Bone marrow aspirate smear · Pappenheim-stained.
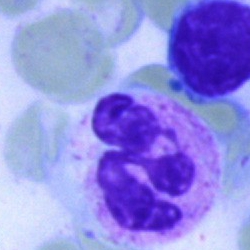Impression → segmented neutrophil.